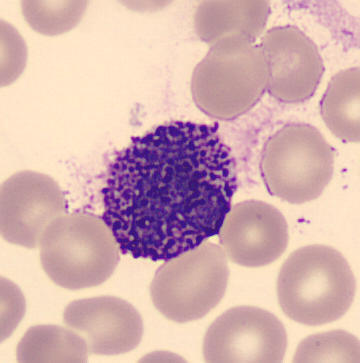

The cell is basophil.